MGG-stained. Bone marrow smear:
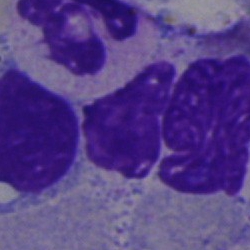 Showing an artefact.